Bone marrow aspirate smear · 250 by 250 pixels: 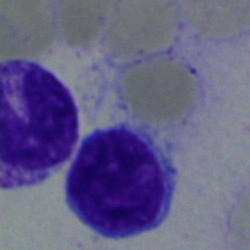 The cell is lymphocyte.